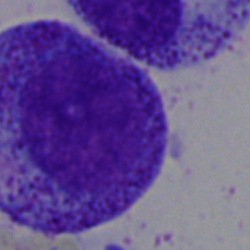
Morphology — promyelocyte.